Bone marrow aspirate smear — 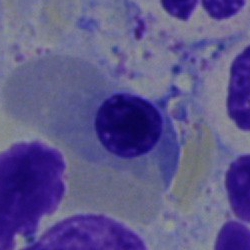Cell type = nucleated red cell.